Peripheral blood film; cell of interest centered in the field — 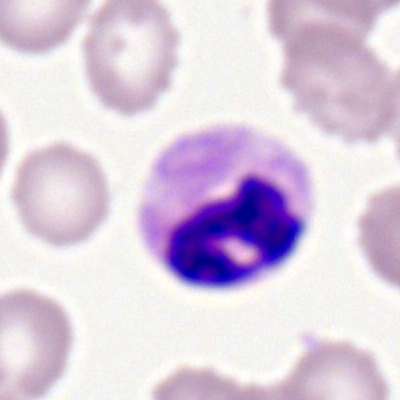Cell type — neutrophil (segmented).